Bone marrow smear · 40× objective, oil immersion.
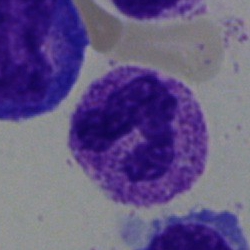 Morphology consistent with a polymorphonuclear neutrophil.